Bone marrow smear: 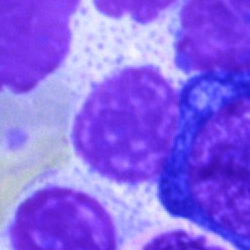
This is an artifact.